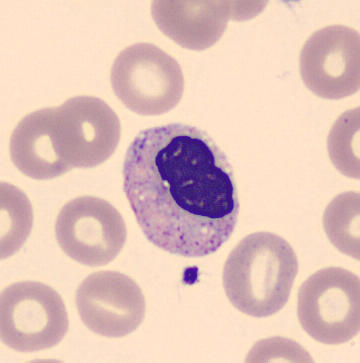 Impression → myelocyte.